May-Grünwald-Giemsa stain. Bone marrow aspirate smear.
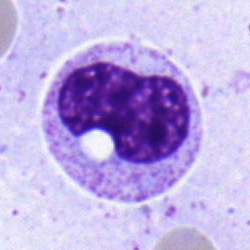
Specimen: bone marrow smear.
Classification: metamyelocyte.